Image size 250×250 · bone marrow aspirate smear: 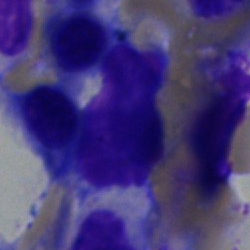Specimen: bone marrow smear.
Morphological class: artifact.